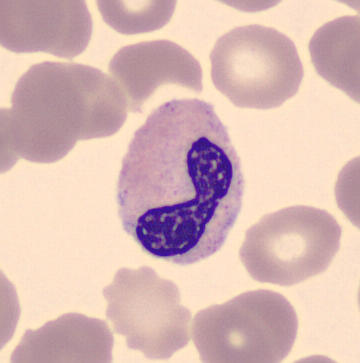 Preparation: Peripheral blood film.
Showing a stab cell.